Bone marrow aspirate smear: 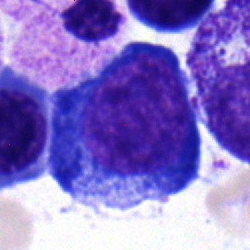

Impression → proerythroblast.